40× objective, oil immersion · bone marrow smear · 250×250.
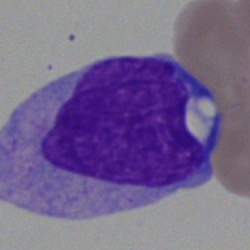 Morphology — blast.